Bone marrow smear
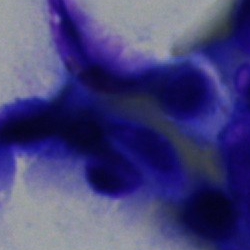
{"cell_type": "artifact"}